Peripheral blood film; Romanowsky-type stain; 100× oil immersion, 14.14 px/µm — 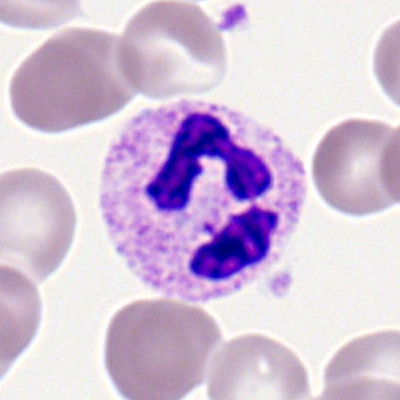

Showing a neutrophil (segmented).